Peripheral blood film; cell of interest centered in the field; image size 400×400: 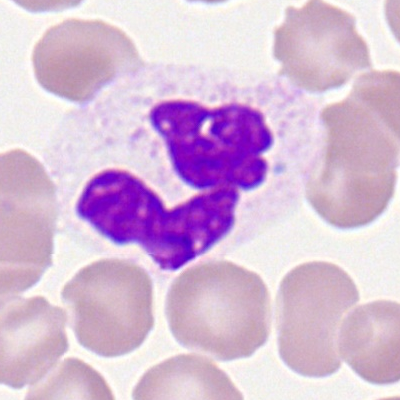 {"cell_type": "segmented neutrophil", "lineage": "myeloid"}